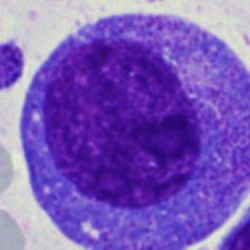

Morphology consistent with a promyelocyte.